Bone marrow aspirate smear. Brightfield, 40× oil-immersion objective. MGG-stained:
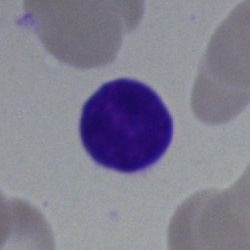

Morphology → lymphocyte.